MGG-stained · image size 250×250 · bone marrow aspirate smear.
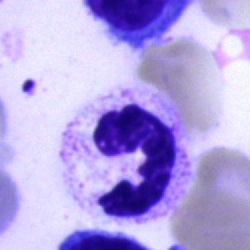
Cell type — segmented neutrophil.